Cropped around one cell. Bone marrow aspirate smear
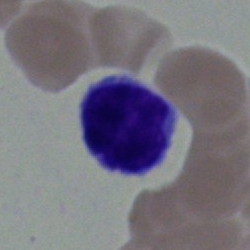

Morphology → lymphocyte.